Bone marrow smear
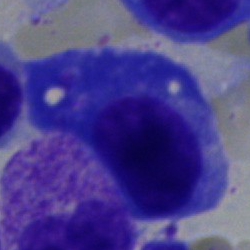
Specimen: bone marrow aspirate smear.
Morphological class: plasma cell.
Lineage: lymphoid.